Bone marrow aspirate smear. MGG-stained: 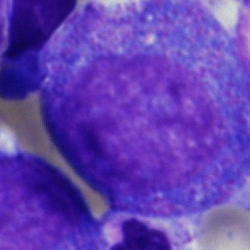Q: What cell is this?
A: This is a promyelocyte.